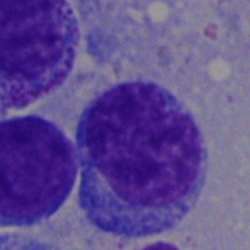
Morphological class: lymphocyte.